Single-cell crop · bone marrow aspirate smear:
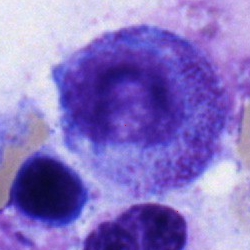
{"cell_type": "progranulocyte"}